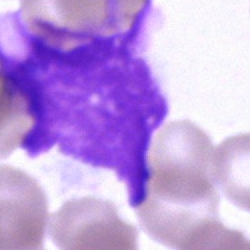 Specimen: bone marrow aspirate smear.
Cell type: artefact.